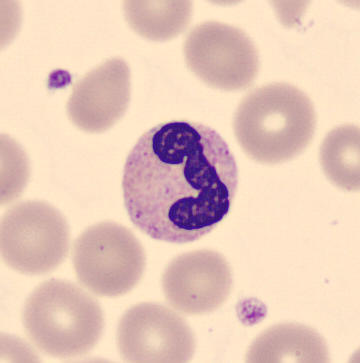
This is a band neutrophil.